Bone marrow aspirate smear.
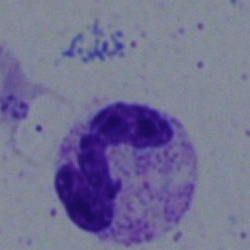Morphology consistent with a neutrophil (segmented).